Bone marrow smear: 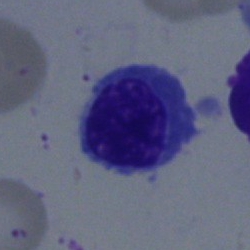 The cell is nucleated red blood cell.